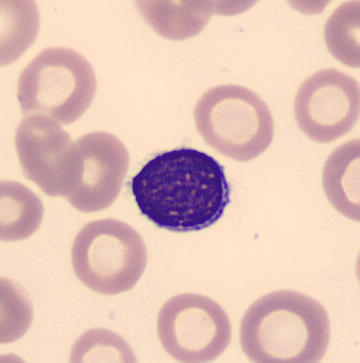

Morphology → lymphocyte.